Bone marrow aspirate smear — 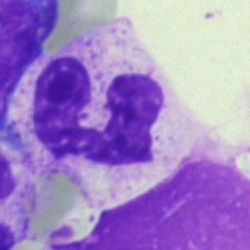

Specimen: bone marrow smear.
Morphological class: neutrophil (segmented).